Bone marrow smear: 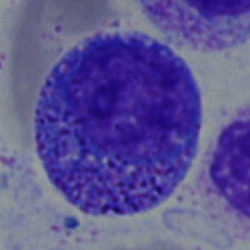
Q: Which cell type is shown here?
A: Promyelocyte.